Bone marrow aspirate smear:
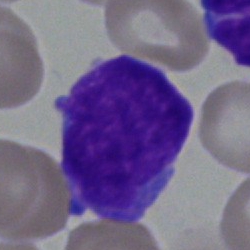

Specimen: bone marrow smear.
Cell type: blast.